Bone marrow smear; May-Grünwald-Giemsa/Pappenheim stain — 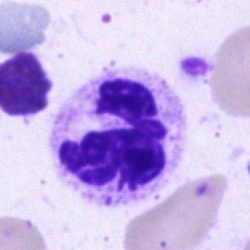 The classification is polymorphonuclear neutrophil.